Bone marrow smear: 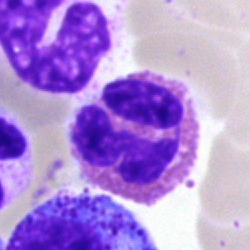

Cell type — eosinophilic granulocyte.